Field centered on one cell · Pappenheim-stained · bone marrow aspirate smear
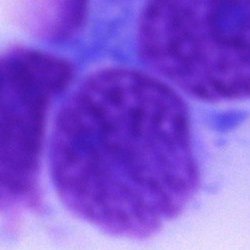

Unidentifiable cell.